May-Grünwald-Giemsa stain · bone marrow smear:
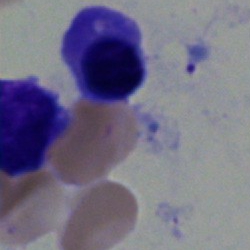
Classification: nucleated red blood cell.